Bone marrow smear. May-Grünwald-Giemsa stain. 250×250 px: 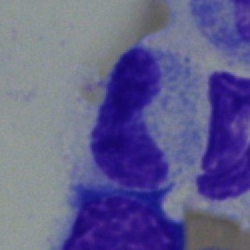 Impression → stab cell.